Image size 250×250; bone marrow smear — 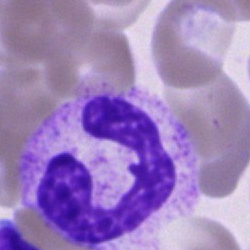

Showing a neutrophil (band).